Bone marrow smear; 250×250; Pappenheim-stained: 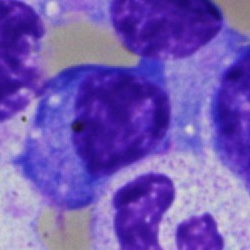
Q: Identify the cell.
A: It is a plasmacyte.